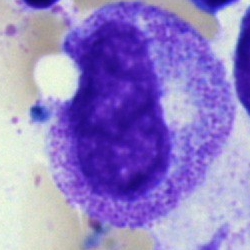

Morphology → progranulocyte.